Bone marrow smear — 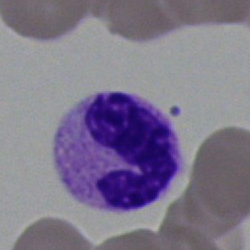A polymorphonuclear neutrophil.